Peripheral blood smear:
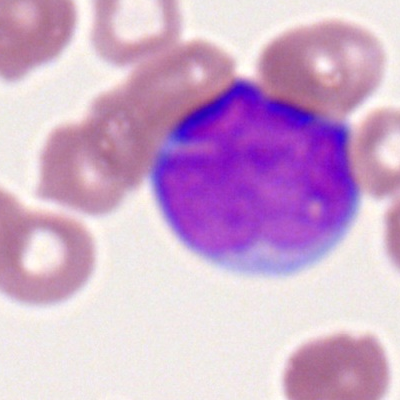

Myeloid blast.